Bone marrow smear. Cell of interest centered in the field. 40× oil immersion — 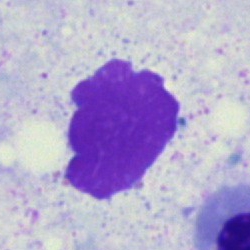 Specimen: bone marrow aspirate smear.
Cell: artifact.